May-Grünwald-Giemsa/Pappenheim stain; bone marrow aspirate smear:
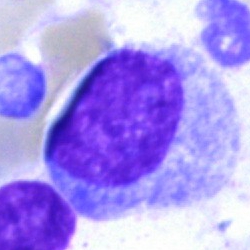
This is a blast cell.